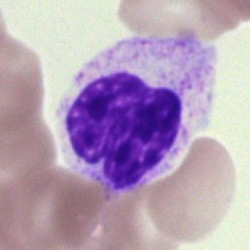 {"cell_type": "neutrophil (segmented)", "lineage": "myeloid"}